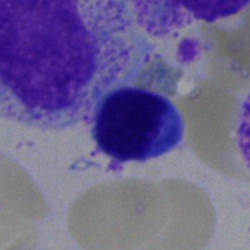
Impression — lymphocyte.